Bone marrow aspirate smear; brightfield microscopy, 40× oil immersion; May-Grünwald-Giemsa/Pappenheim stain — 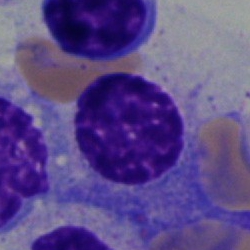 Specimen: bone marrow smear.
Cell type: plasma cell.
Lineage: lymphoid.